Bone marrow smear: 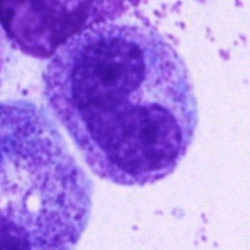 {"cell_type": "metamyelocyte"}